Bone marrow aspirate smear. Field centered on one cell
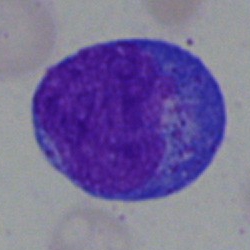Impression → progranulocyte.